400 by 400 pixels · peripheral blood film: 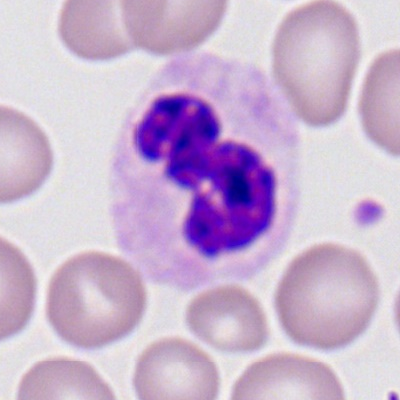
Impression → neutrophil (segmented).